Bone marrow smear.
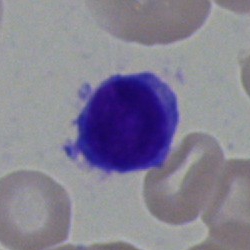

This is a lymphocyte.